Peripheral blood smear.
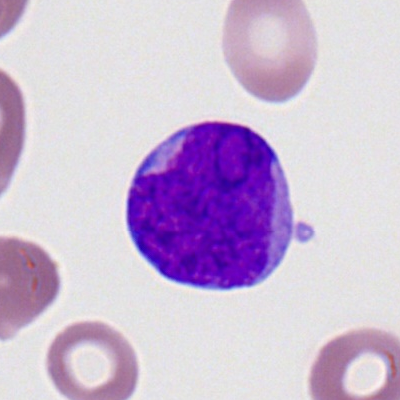 The cell shown is a myeloblast.